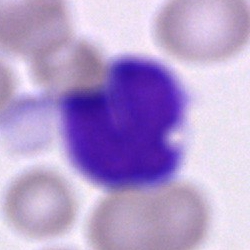
This is an unidentifiable cell.